Bone marrow smear — 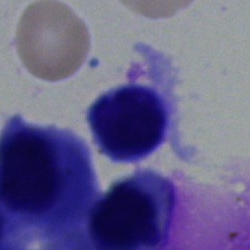
Cell at the center identified as a normoblast.